Bone marrow smear.
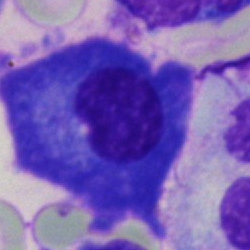Morphology consistent with a plasmacyte.